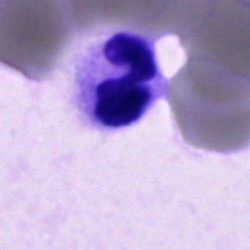
Specimen: bone marrow aspirate smear.
Classification: polymorphonuclear neutrophil.